Bone marrow aspirate smear · cell of interest centered in the field.
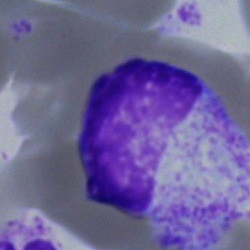

Classification — myelocyte.